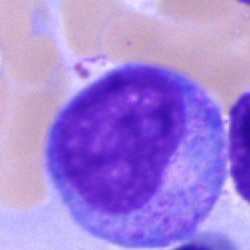 Morphological class: progranulocyte.